Brightfield, 40× oil-immersion objective; bone marrow smear:
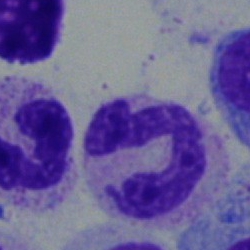

Impression → neutrophil (segmented).